100× oil immersion; peripheral blood smear; Romanowsky stain:
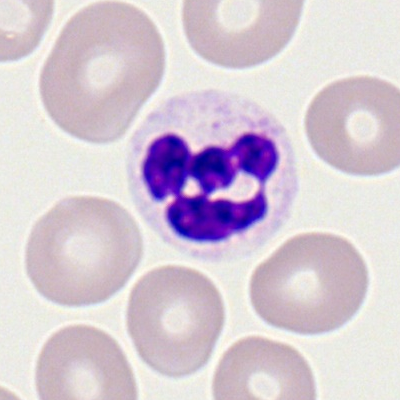
Showing a segmented neutrophil.